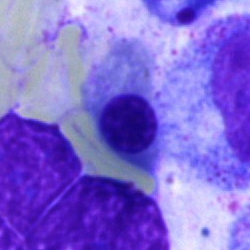

Normoblast.